Bone marrow smear · single-cell crop — 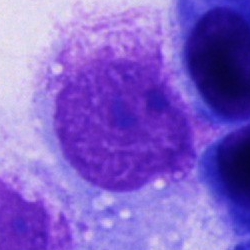
This is a cell not matching the other categories.